Peripheral blood film
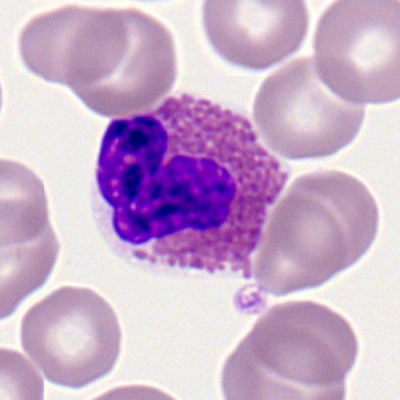 Classification: eosinophil.